Peripheral blood smear. Image size 400×400. 100× oil immersion, 14.14 px/µm:
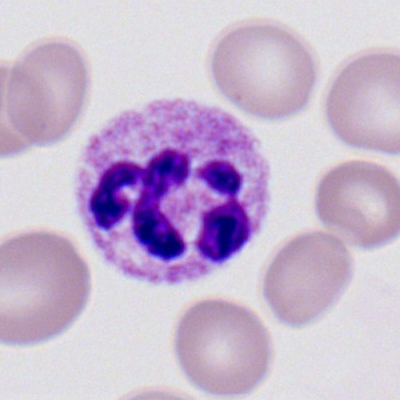

Specimen: peripheral blood smear.
Classification: segmented neutrophil.